Bone marrow aspirate smear; MGG-stained:
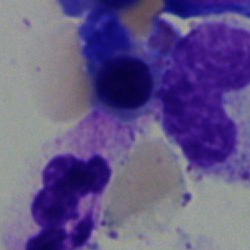

The cell shown is a polymorphonuclear neutrophil.